250 by 250 pixels; bone marrow aspirate smear; May-Grünwald-Giemsa stain.
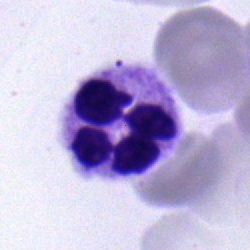

{"cell_type": "neutrophil (segmented)", "lineage": "myeloid"}